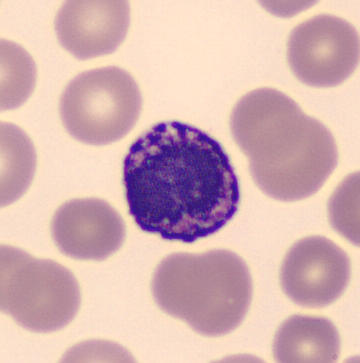Basophilic granulocyte. 360×363. Peripheral blood film.